Bone marrow smear. Single-cell crop.
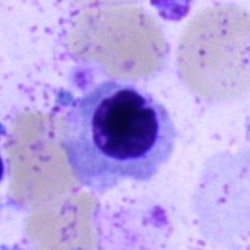Specimen: bone marrow aspirate smear.
Cell type: erythroblast.